Brightfield microscopy, 40× oil immersion. Bone marrow smear — 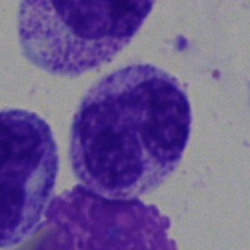
The cell type is neutrophil (band).